Bone marrow smear.
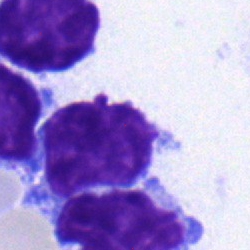

Morphology → lymphocyte.